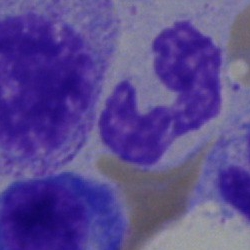
{"cell_type": "neutrophil (segmented)", "lineage": "myeloid"}